Image size 250×250 · bone marrow smear:
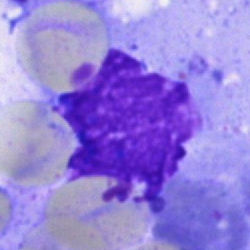

{"cell_type": "artifact"}